Bone marrow aspirate smear: 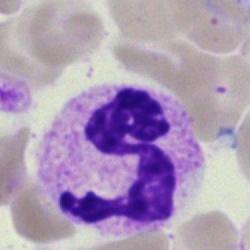

The cell shown is a segmented neutrophil.